Bone marrow smear — 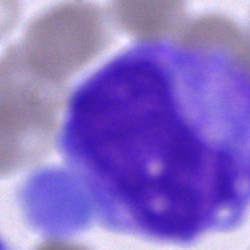

A promyelocyte.